Bone marrow smear.
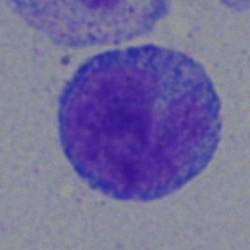
Morphological class — blast.